Bone marrow aspirate smear: 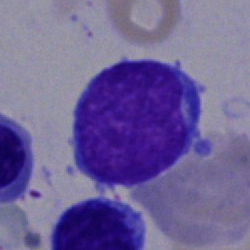 Specimen: bone marrow aspirate smear.
Cell type: blast cell.